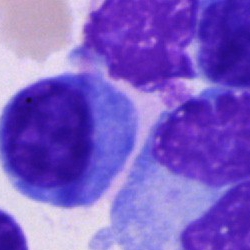Morphology → plasma cell.